Bone marrow smear. Brightfield microscopy, 40× oil immersion
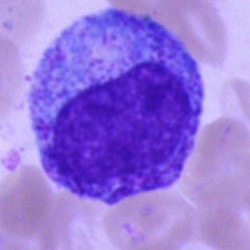
Morphology → promyelocyte.